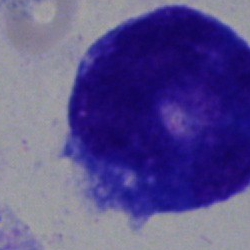

Cell type = blast.